40× oil immersion. Bone marrow smear.
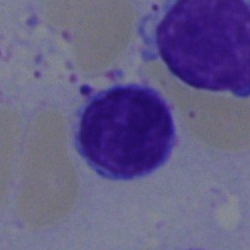 Cell at the center identified as a lymphocyte.